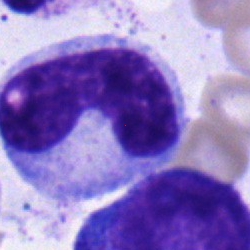 Cell: band-form neutrophil.